Bone marrow smear:
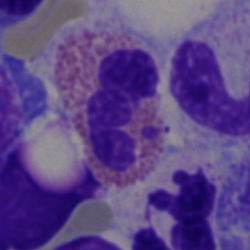

Specimen: bone marrow smear.
Morphological class: eosinophil.